Peripheral blood film — 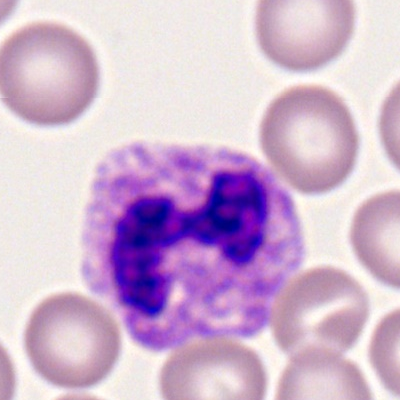 The cell type is neutrophil (segmented).